Bone marrow aspirate smear. Cell of interest centered in the field — 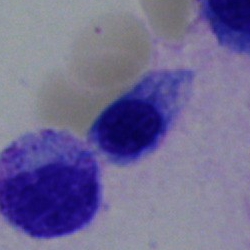Specimen: bone marrow smear.
Cell type: erythroblast.
Lineage: erythroid.